Bone marrow aspirate smear:
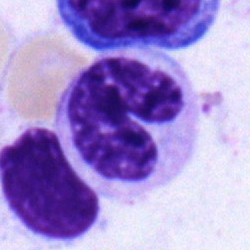

Showing a band neutrophil.